Pappenheim-stained; bone marrow aspirate smear — 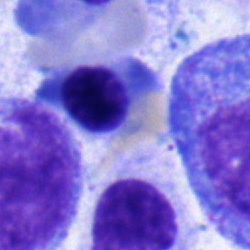Morphological class = nucleated red blood cell.